Bone marrow aspirate smear — 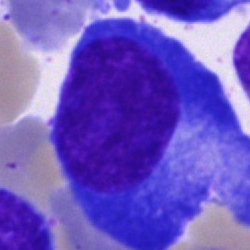 Specimen: bone marrow smear.
Classification: plasma cell.
Lineage: lymphoid.